Bone marrow aspirate smear — 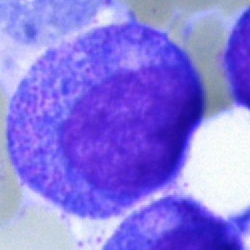Specimen: bone marrow aspirate smear.
Cell type: promyelocyte.